Field centered on one cell; brightfield, 40× oil-immersion objective; bone marrow smear:
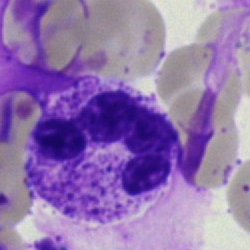

Morphological class: neutrophil (segmented).